Bone marrow aspirate smear. 250 by 250 pixels. Brightfield microscopy, 40× oil immersion.
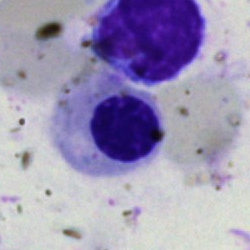Q: What is shown here?
A: It is a nucleated red blood cell.